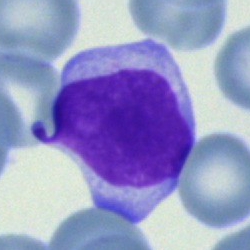Cell = lymphocyte.